Bone marrow aspirate smear: 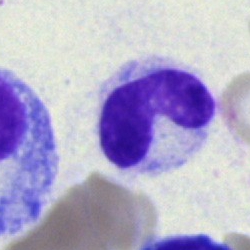Showing a neutrophil (band).